Image size 250×250; bone marrow aspirate smear — 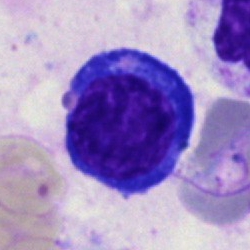 Specimen: bone marrow smear.
Cell type: normoblast.
Lineage: erythroid.